Bone marrow smear — 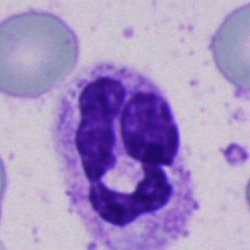
The cell shown is a neutrophil (segmented).